Bone marrow aspirate smear
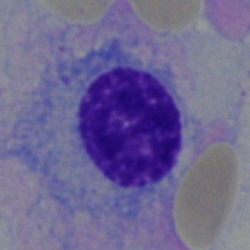
Impression — plasma cell.